Bone marrow smear:
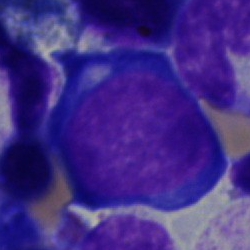 A pronormoblast.